Bone marrow aspirate smear
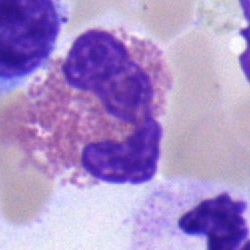

Impression → eosinophilic granulocyte.